Peripheral blood smear
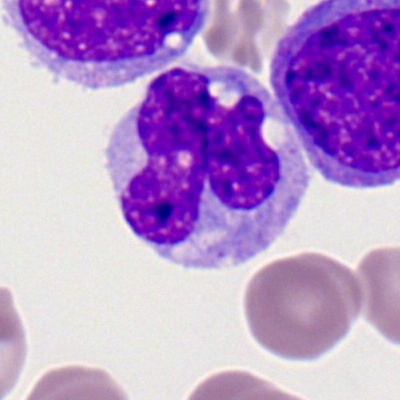

Q: Which cell type is shown here?
A: It is a monocyte.